Bone marrow aspirate smear.
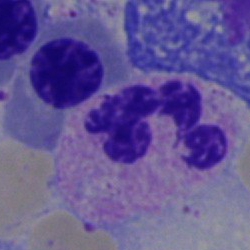

Impression → neutrophil (segmented).